Field centered on one cell. Bone marrow smear. 40× objective, oil immersion: 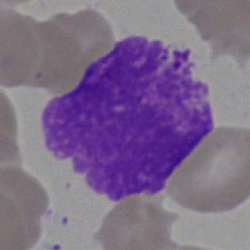
Specimen: bone marrow smear.
Classification: artifact.